MGG-stained. Bone marrow smear: 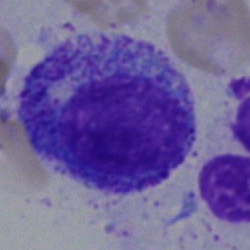
Q: Identify the cell.
A: A progranulocyte.